Bone marrow aspirate smear
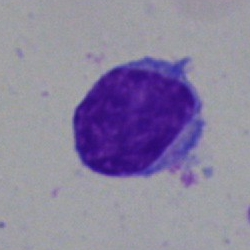
This is a lymphocyte.